Brightfield microscopy, 40× oil immersion · bone marrow aspirate smear: 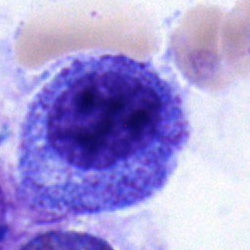Q: What type of cell is this?
A: This is a promyelocyte.